Romanowsky-type stain; cell of interest centered in the field; peripheral blood smear — 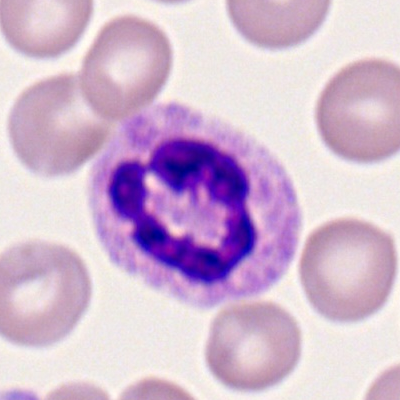 Q: What type of cell is this?
A: This is a segmented neutrophil.